Image size 250×250; bone marrow aspirate smear.
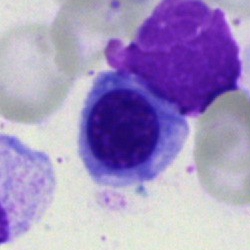Morphology → normoblast.